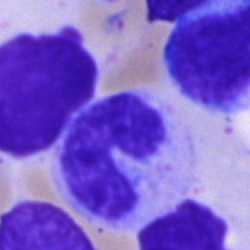

{"cell_type": "stab cell", "lineage": "myeloid"}